Single-cell crop · bone marrow aspirate smear — 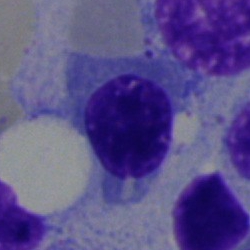The cell is erythroblast.